Bone marrow aspirate smear: 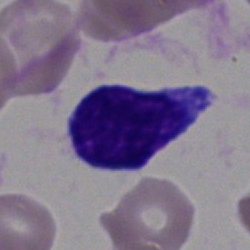A blast cell.